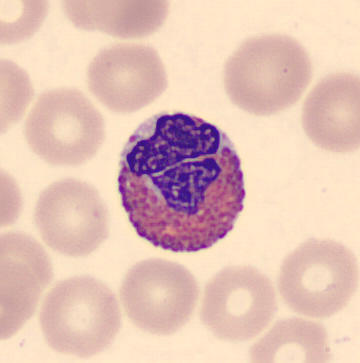
{"cell_type": "eosinophil", "lineage": "myeloid"}